250×250; bone marrow smear:
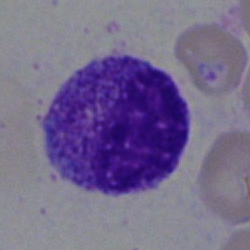 Cell — myelocyte.